250 by 250 pixels. May-Grünwald-Giemsa stain. Bone marrow aspirate smear:
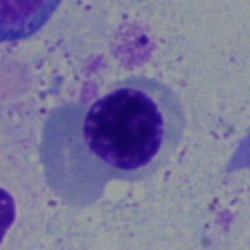 Morphological class — nucleated red cell.